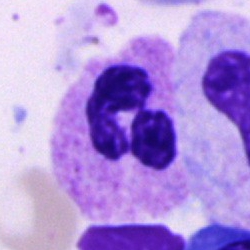 This is a polymorphonuclear neutrophil.